Bone marrow aspirate smear:
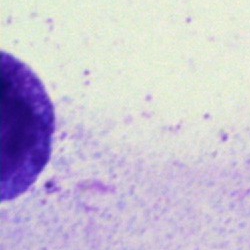

Q: What is shown here?
A: Artifact.